Bone marrow aspirate smear; image size 250×250; Pappenheim-stained — 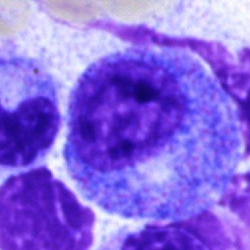 Promyelocyte.